Bone marrow aspirate smear. 40× objective, oil immersion: 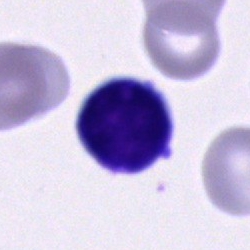 Q: Which cell type is shown here?
A: Unidentifiable cell.